Bone marrow smear — 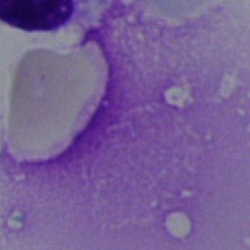

Cell type — artefact.